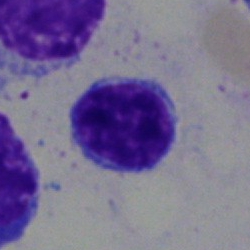 Morphological class — lymphocyte.